Brightfield microscopy, 40× oil immersion · image size 250×250 · bone marrow smear — 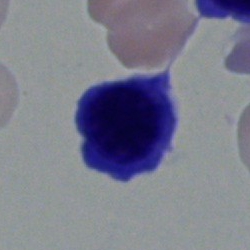Impression → nucleated red blood cell.